Cropped around one cell; bone marrow smear:
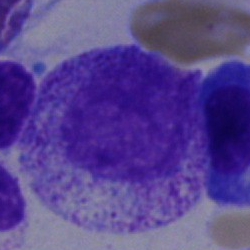

Morphology consistent with a myelocyte.